Bone marrow smear.
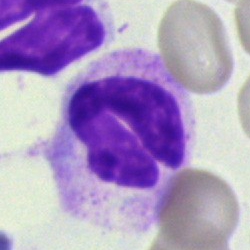 Cell: neutrophil (segmented).